Bone marrow aspirate smear — 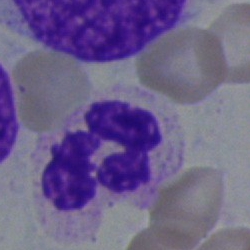 Specimen: bone marrow aspirate smear.
Morphological class: segmented neutrophil.
Lineage: myeloid.